Bone marrow aspirate smear; 40× objective, oil immersion
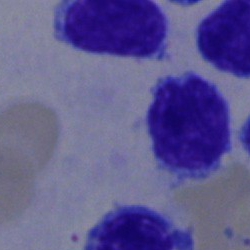
Specimen: bone marrow smear.
Morphological class: lymphocyte.
Lineage: lymphoid.